Bone marrow aspirate smear · field centered on one cell · Pappenheim-stained
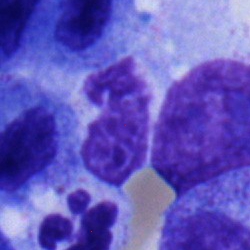 Cell type — polymorphonuclear neutrophil.